Bone marrow smear · 40× oil immersion.
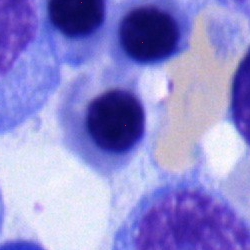Specimen: bone marrow smear.
Classification: nucleated red blood cell.
Lineage: erythroid.